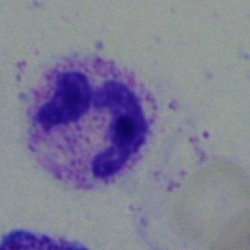

Bone marrow smear showing a segmented neutrophil.